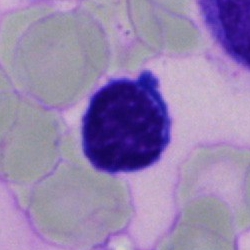
Cell: lymphocyte.